Peripheral blood smear:
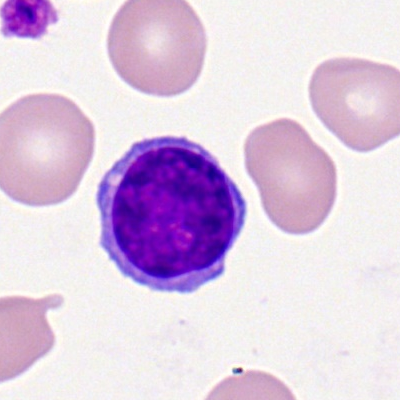A lymphocyte.